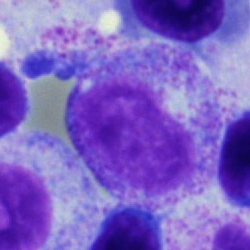
Cell — myelocyte.